Bone marrow smear.
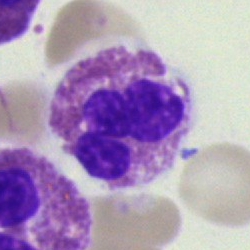
Morphological class — eosinophil.